Brightfield microscopy, 40× oil immersion. Bone marrow smear.
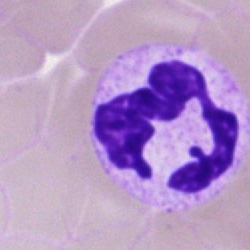

Specimen: bone marrow smear.
Morphological class: segmented neutrophil.
Lineage: myeloid.